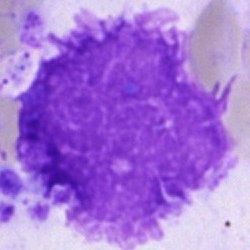Specimen: bone marrow aspirate smear.
Classification: artifact.